Cropped around one cell · bone marrow smear
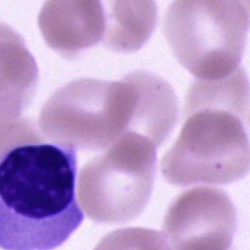{"cell_type": "nucleated red blood cell"}